Bone marrow smear · Pappenheim-stained — 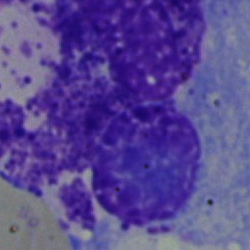This is an other cell.